Peripheral blood film; cropped around one cell — 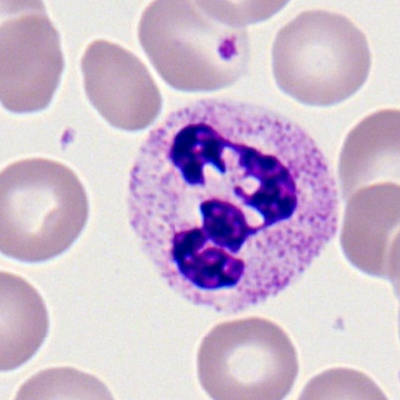 Specimen: peripheral blood film.
Morphological class: neutrophil (segmented).